Cell of interest centered in the field. 250 by 250 pixels. Bone marrow aspirate smear:
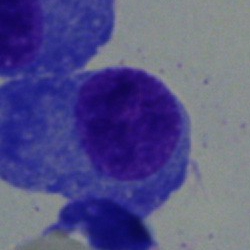 Cell — plasmacyte.